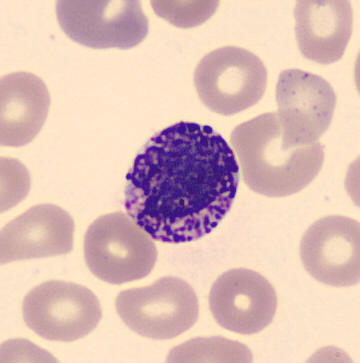

Cell type: basophilic granulocyte. Image: May Grünwald-Giemsa stain · CellaVision DM96 · peripheral blood film.